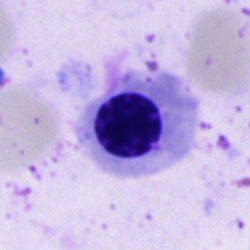
An erythroblast on a bone marrow smear.